40× oil immersion · bone marrow aspirate smear
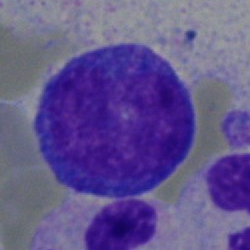 Q: What is the morphological classification of this cell?
A: This is a nucleated red cell.